Bone marrow smear; May-Grünwald-Giemsa/Pappenheim stain
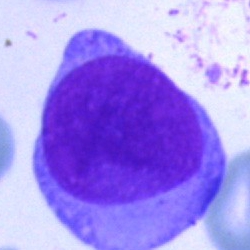

Cell: blast.